Bone marrow smear.
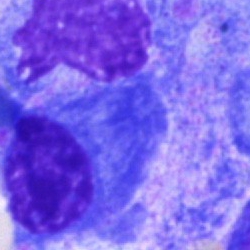

Specimen: bone marrow smear.
Cell type: plasmacyte.